Bone marrow smear:
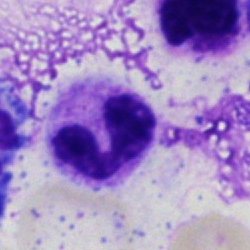

Specimen: bone marrow aspirate smear.
Morphological class: segmented neutrophil.
Lineage: myeloid.